Bone marrow aspirate smear.
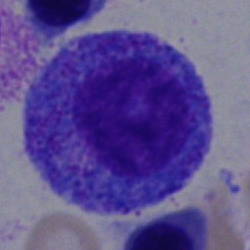 This is a progranulocyte.